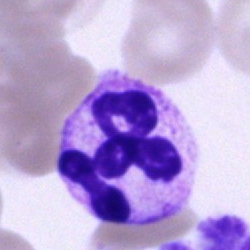
Cell — neutrophil (segmented).